MGG-stained; bone marrow smear — 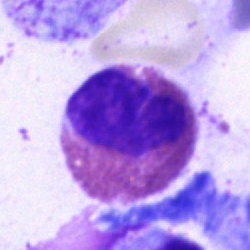

Morphology → eosinophilic granulocyte.